Peripheral blood film.
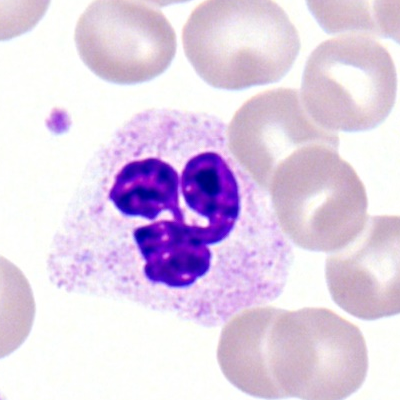Morphology — segmented neutrophil.